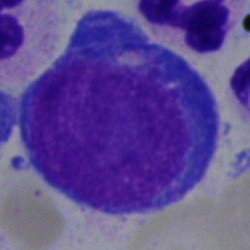The cell is proerythroblast.